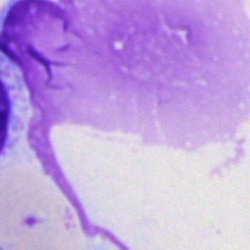The cell shown is an artefact.